Field centered on one cell; bone marrow smear
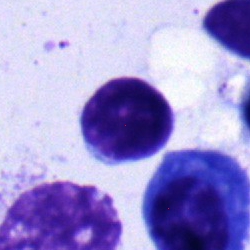
Morphological class = lymphocyte.